Bone marrow smear · brightfield microscopy, 40× oil immersion.
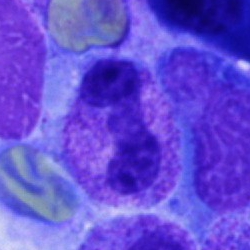

Showing a polymorphonuclear neutrophil.